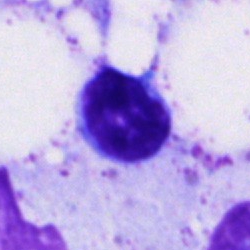A lymphocyte.